Bone marrow aspirate smear — 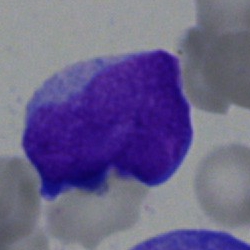 Q: What is shown here?
A: A blast cell.